100× oil immersion · peripheral blood film.
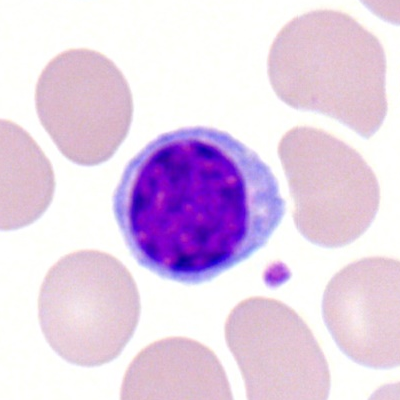 {"cell_type": "lymphocyte"}